Pappenheim-stained · bone marrow aspirate smear · single-cell crop:
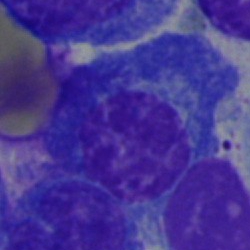

The cell shown is a plasmacyte.